400×400 px; peripheral blood smear; Romanowsky stain.
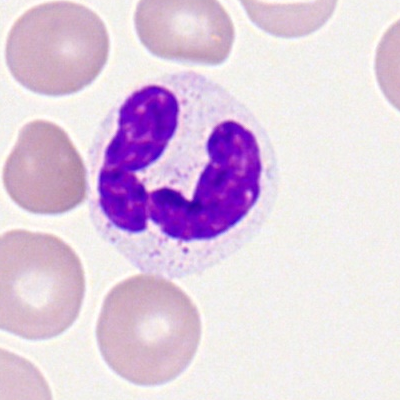
A neutrophil (segmented).